250 by 250 pixels. 40× oil immersion. Bone marrow smear — 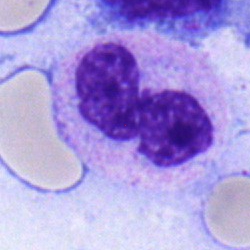This is a neutrophil (band).